250×250 px. Bone marrow smear. MGG-stained.
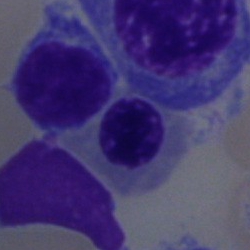 A nucleated red blood cell.